Cropped around one cell; brightfield microscopy, 40× oil immersion; bone marrow smear: 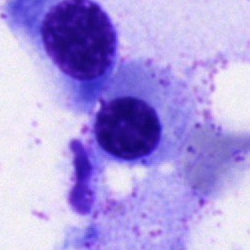
Normoblast.